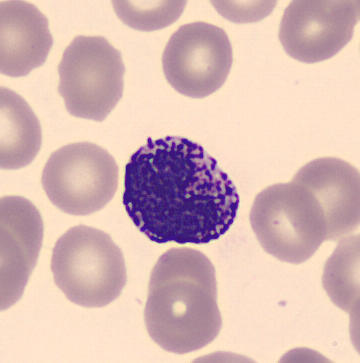 Specimen: peripheral blood film.
Morphological class: basophil.